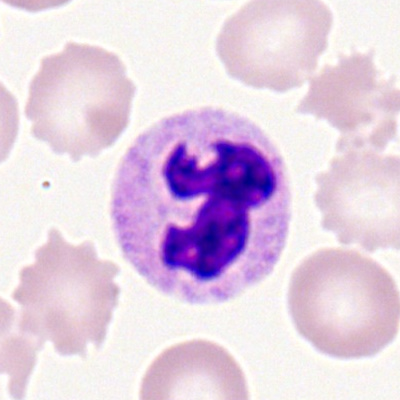 Q: What is the morphological classification of this cell?
A: It is a neutrophil (segmented).